Bone marrow aspirate smear.
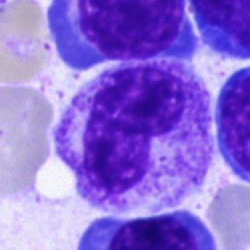

Cell = segmented neutrophil.